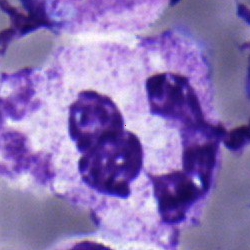

Cell type — neutrophil (segmented).